Bone marrow aspirate smear · brightfield, 40× oil-immersion objective.
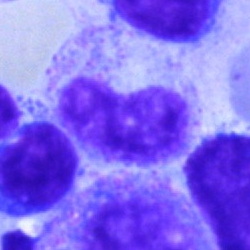Morphology → stab cell.